Bone marrow aspirate smear · MGG-stained.
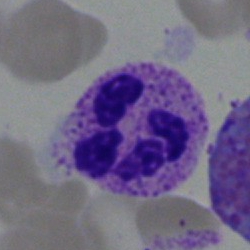
Cell at the center identified as a neutrophil (segmented).